Bone marrow aspirate smear — 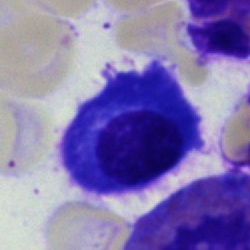
Morphology — plasma cell.